Bone marrow smear:
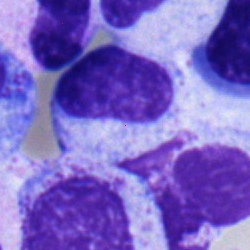{"cell_type": "metamyelocyte", "lineage": "myeloid"}